MGG-stained. Bone marrow smear. Single-cell crop
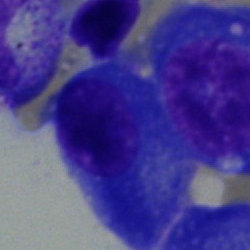

Cell type = plasmacyte.